250×250; bone marrow smear; MGG-stained: 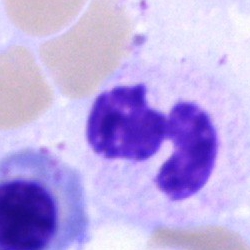 Q: What is shown here?
A: This is a polymorphonuclear neutrophil.